Bone marrow aspirate smear; brightfield, 40× oil-immersion objective: 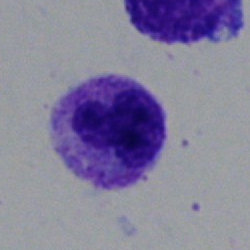Q: Which cell type is shown here?
A: Segmented neutrophil.